Bone marrow aspirate smear — 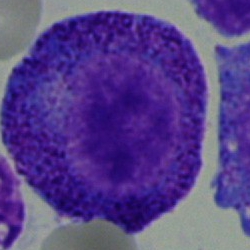 The cell shown is a progranulocyte.